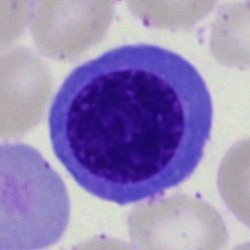 Bone marrow aspirate smear, cell at the center — erythroblast.